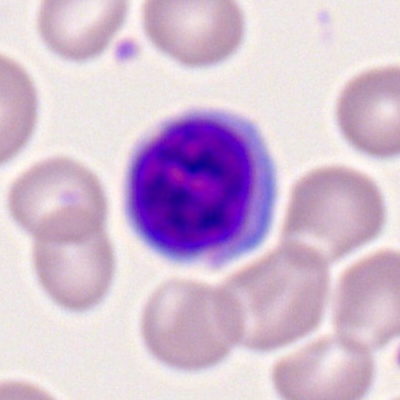
Peripheral blood smear showing a lymphocyte.